Peripheral blood film.
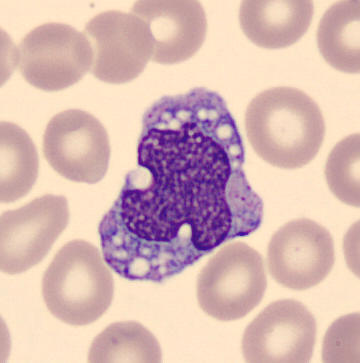 Q: What is the morphological classification of this cell?
A: Monocyte.